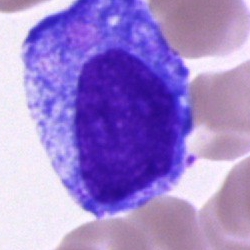Cell = progranulocyte.